Bone marrow aspirate smear:
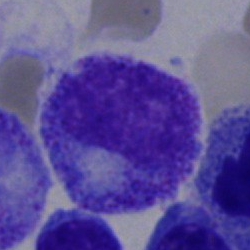Specimen: bone marrow aspirate smear.
Cell type: promyelocyte.